Bone marrow smear
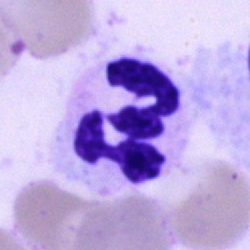 Cell — polymorphonuclear neutrophil.